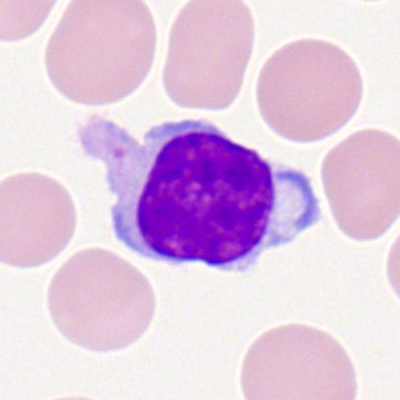
Peripheral blood smear showing a typical lymphocyte.